Romanowsky-stained. Peripheral blood smear:
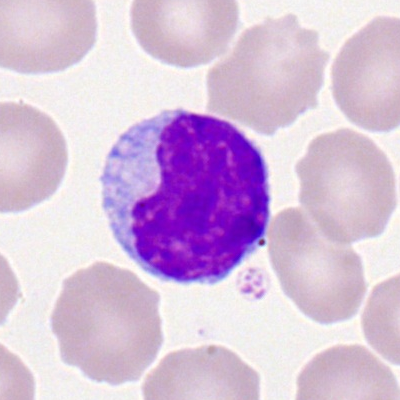 Specimen: peripheral blood film.
Classification: typical lymphocyte.
Lineage: lymphoid.